Bone marrow aspirate smear · 250×250 px · MGG-stained: 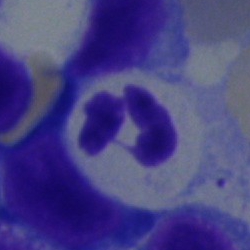Q: What cell is this?
A: It is a polymorphonuclear neutrophil.